Peripheral blood smear: 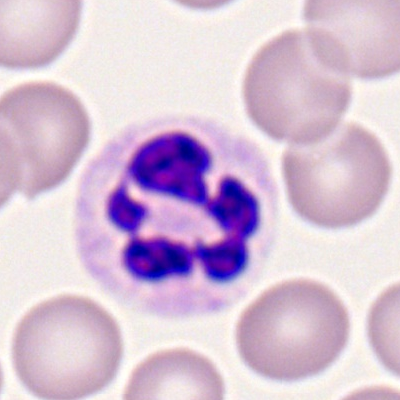 Cell at the center identified as a polymorphonuclear neutrophil.